Bone marrow aspirate smear — 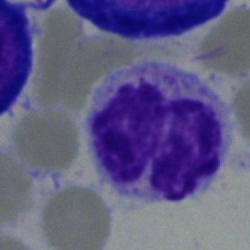Cell at the center identified as a polymorphonuclear neutrophil.